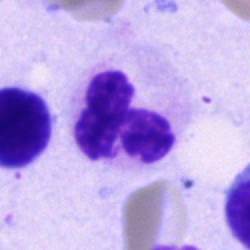Classification — polymorphonuclear neutrophil.